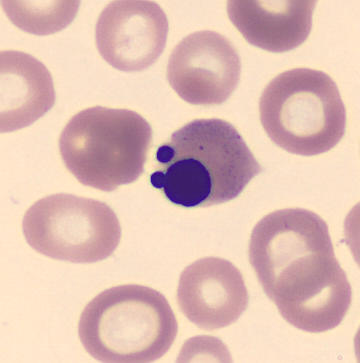

Preparation: Peripheral blood smear.

The morphological class is nucleated red cell.